Bone marrow aspirate smear; single-cell crop; 250×250 px: 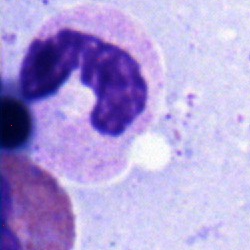

Cell type — erythroblast.